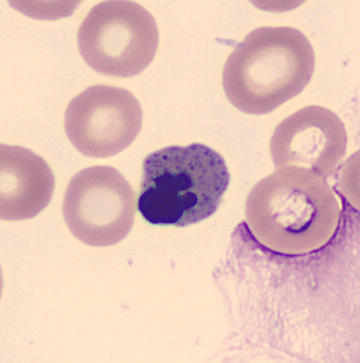
Q: What type of cell is this?
A: Normoblast.
Peripheral blood smear.